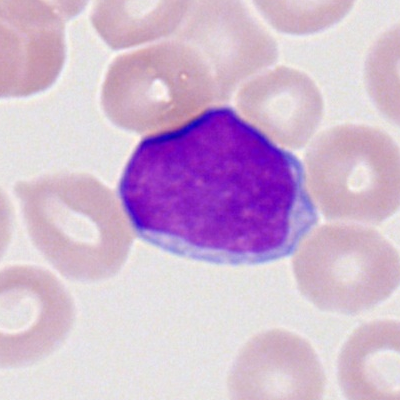

Myeloid blast.